May-Grünwald-Giemsa/Pappenheim stain. Bone marrow aspirate smear. 250 by 250 pixels:
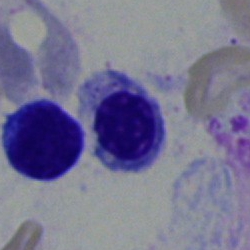This is a nucleated red blood cell.